Bone marrow smear:
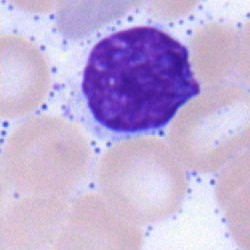
Q: What is shown here?
A: It is a lymphocyte.